Bone marrow smear — 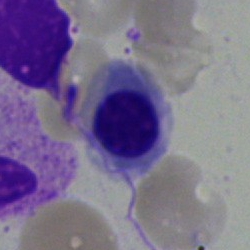 Morphology → normoblast.